250×250; bone marrow smear; 40× oil immersion:
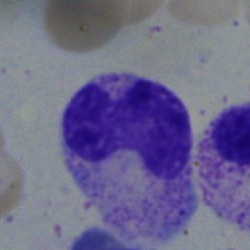
{"cell_type": "band neutrophil"}